Bone marrow smear
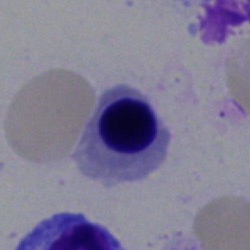
Normoblast.